Bone marrow aspirate smear:
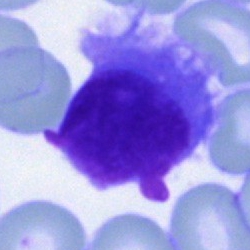Q: Identify the cell.
A: It is a lymphocyte.